Bone marrow aspirate smear · cell of interest centered in the field
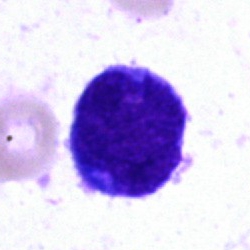
The morphological class is blast cell.